Bone marrow smear. Image size 250×250. Pappenheim-stained
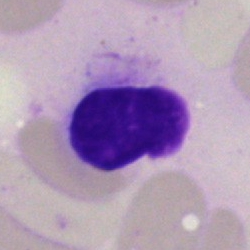
Classification — artifact.